Bone marrow smear. Cropped around one cell. May-Grünwald-Giemsa stain — 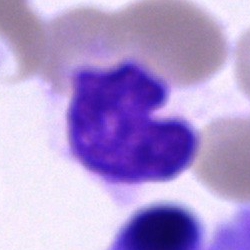

Morphology consistent with an unidentifiable cell.